Bone marrow aspirate smear: 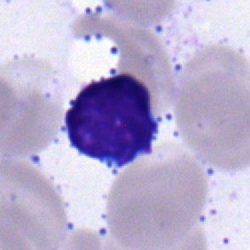
Morphological class = lymphocyte.